Bone marrow aspirate smear:
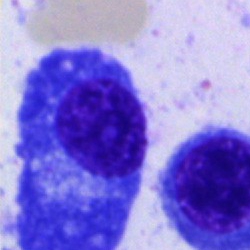Impression → plasma cell.